Bone marrow aspirate smear.
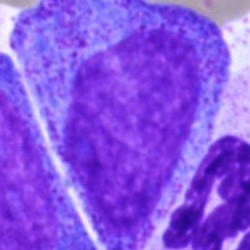
Q: Identify the cell.
A: This is a promyelocyte.